Bone marrow smear:
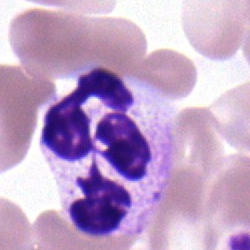
Polymorphonuclear neutrophil.